Bone marrow smear — 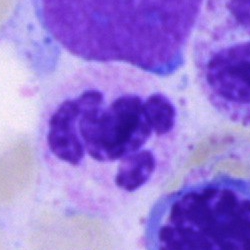

Morphological class — neutrophil (segmented).